Bone marrow aspirate smear:
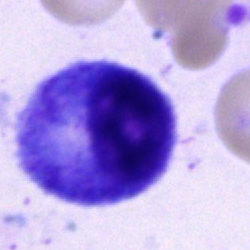
Specimen: bone marrow aspirate smear.
Morphological class: progranulocyte.
Lineage: myeloid.